Bone marrow aspirate smear; image size 250×250; May-Grünwald-Giemsa stain — 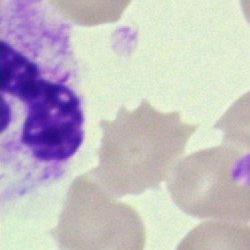
Cell = unidentifiable cell.